Bone marrow smear: 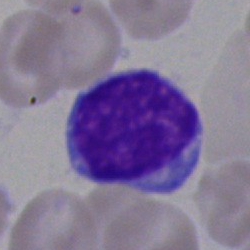
Cell: lymphocyte.